Bone marrow aspirate smear — 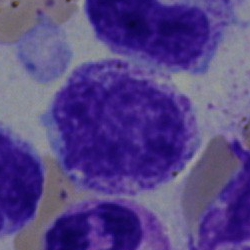
{"cell_type": "myelocyte", "lineage": "myeloid"}